Bone marrow smear.
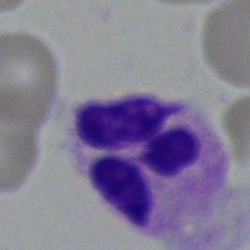

The cell shown is a polymorphonuclear neutrophil.